Bone marrow smear. 250×250: 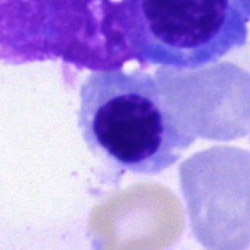 Showing an erythroblast.